Bone marrow smear.
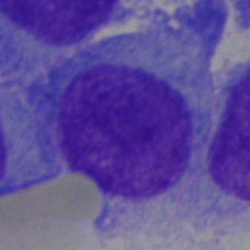 The cell type is plasmacyte.